Bone marrow smear.
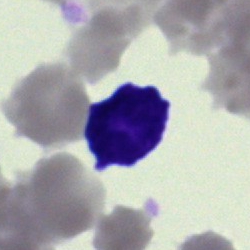
Morphology — artifact.